Bone marrow aspirate smear; 250×250 px: 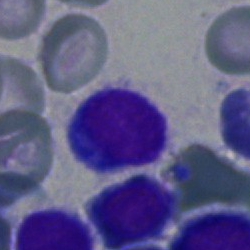 Q: What cell is this?
A: It is a lymphocyte.